Bone marrow aspirate smear:
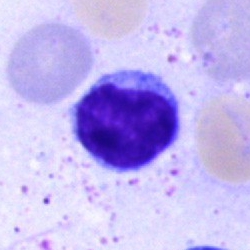 Q: Identify the cell.
A: It is a lymphocyte.